Brightfield microscopy, 40× oil immersion. Bone marrow aspirate smear. Cell of interest centered in the field: 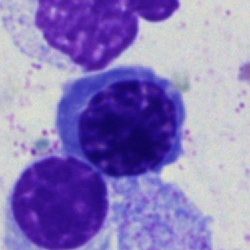Impression — nucleated red cell.